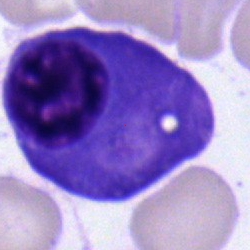 Plasmacyte.